Bone marrow aspirate smear. Cropped around one cell — 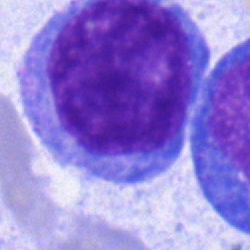 Morphological class — blast.